Bone marrow smear. Brightfield microscopy, 40× oil immersion.
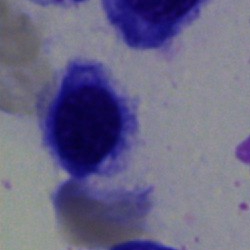Morphological class = nucleated red blood cell.